Bone marrow aspirate smear; 250×250 — 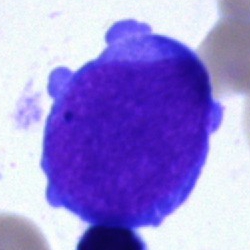The cell type is blast.